Bone marrow smear — 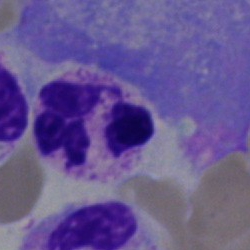
Q: What is shown here?
A: A neutrophil (segmented).